Single-cell crop. Bone marrow smear: 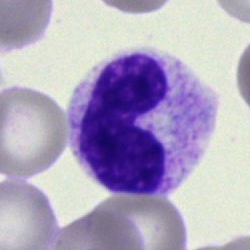
Specimen: bone marrow aspirate smear.
Classification: neutrophil (band).